Cropped around one cell. Bone marrow smear:
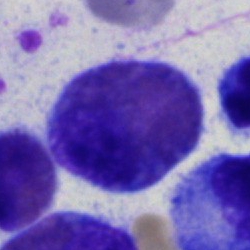 Impression — eosinophil.